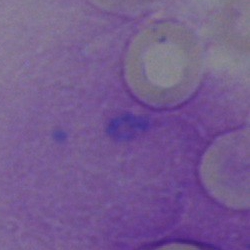 Q: What is shown here?
A: An artefact.